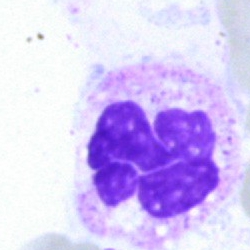Specimen: bone marrow aspirate smear.
Cell: polymorphonuclear neutrophil.